Bone marrow aspirate smear: 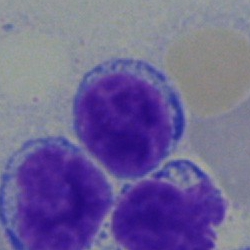 Morphological class = lymphocyte.